Bone marrow smear
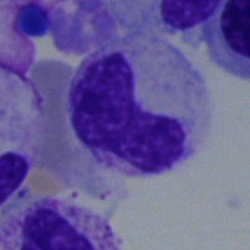

Morphology → band-form neutrophil.